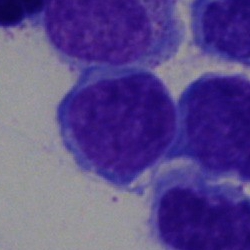 Cell = blast.